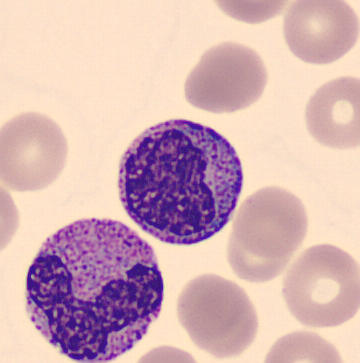

Classification = myelocyte. Acquisition: Peripheral blood smear.